Bone marrow aspirate smear — 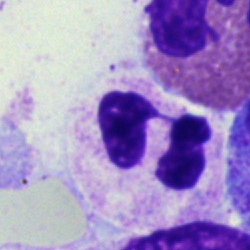

Morphology consistent with a polymorphonuclear neutrophil.